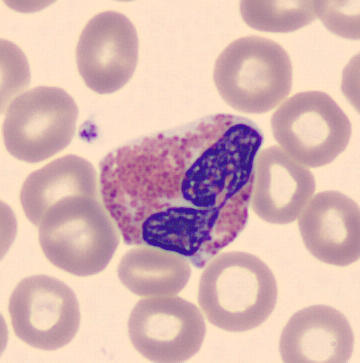Q: What type of cell is this?
A: Eosinophilic granulocyte. 360×363; peripheral blood film; automated cell imaging (CellaVision DM96).